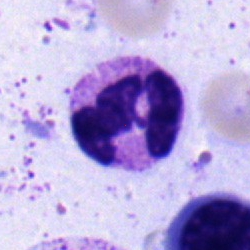 Cell: neutrophil (segmented).